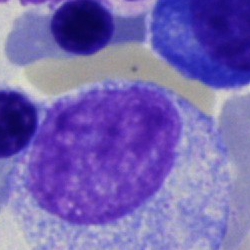
Promyelocyte.